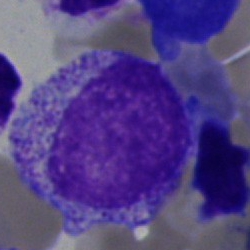

Showing a myelocyte.